Bone marrow smear.
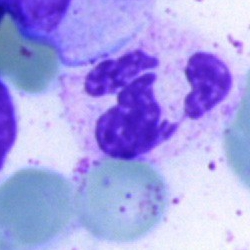

Showing a polymorphonuclear neutrophil.